Peripheral blood smear. Romanowsky-type stain. 400×400:
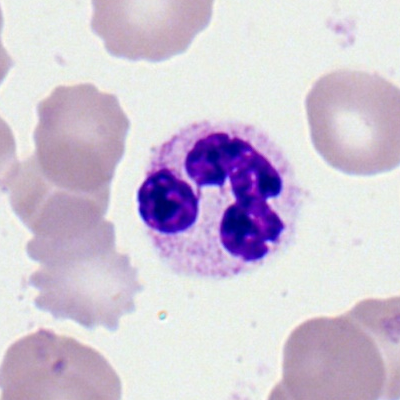Morphology consistent with a polymorphonuclear neutrophil.